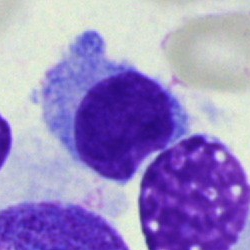Showing a hairy cell.